Bone marrow smear.
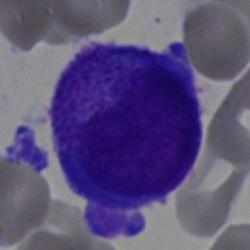 Cell type — blast cell.